Bone marrow smear:
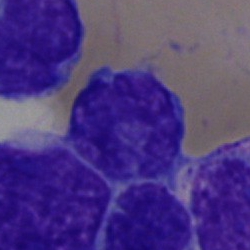
Classification — blast cell.